Bone marrow smear — 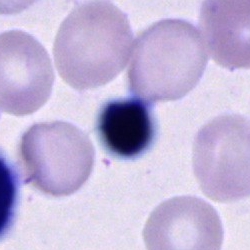

{"cell_type": "unidentifiable cell"}